Bone marrow smear: 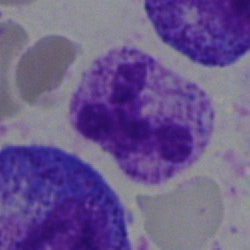

Cell at the center identified as a polymorphonuclear neutrophil.